Bone marrow smear: 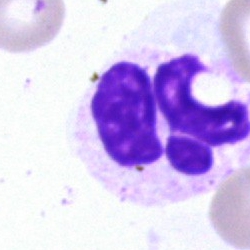

This is a neutrophil (segmented).